40× oil immersion. May-Grünwald-Giemsa/Pappenheim stain. Bone marrow aspirate smear.
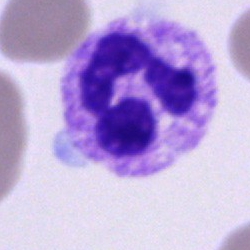 Morphological class: neutrophil (segmented).